Bone marrow smear: 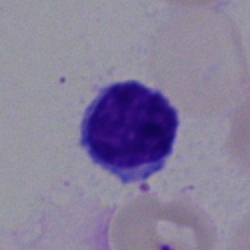
Cell type = lymphocyte.